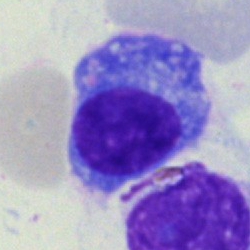Cell = plasmacyte.